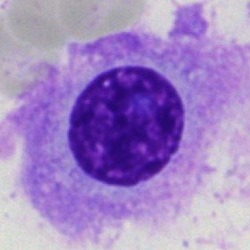Morphology — plasma cell.